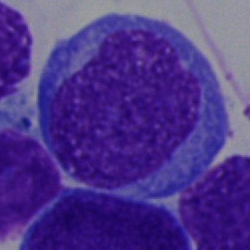
Classification: blast.